Field centered on one cell; bone marrow aspirate smear: 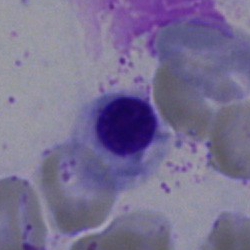 This is a normoblast.